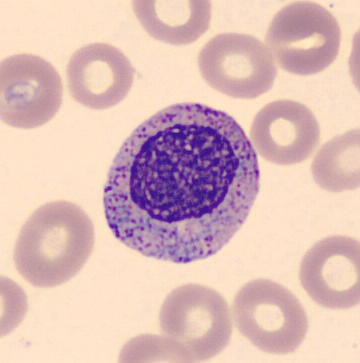

Classification = myelocyte.

Image: May Grünwald-Giemsa stain. Peripheral blood smear.